Bone marrow aspirate smear:
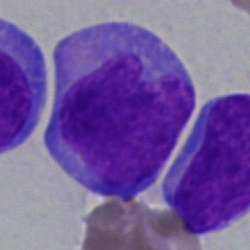 Blast cell.